Cell of interest centered in the field; bone marrow aspirate smear.
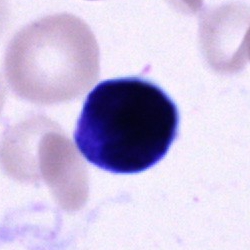

Morphological class = unidentifiable cell.